Bone marrow aspirate smear
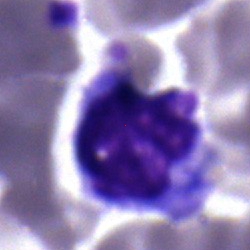

Showing a monocyte.